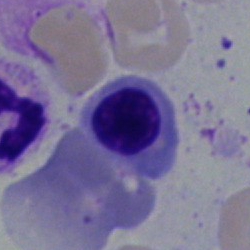
Cell type: nucleated red cell.